Peripheral blood smear.
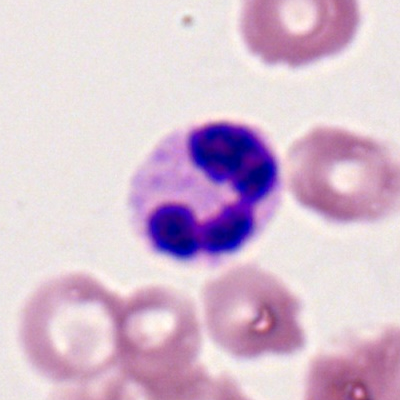 Q: Identify the cell.
A: It is a neutrophil (segmented).